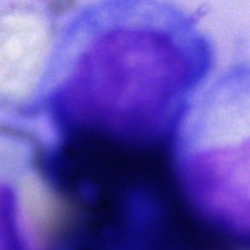 This is an artefact.